Bone marrow aspirate smear:
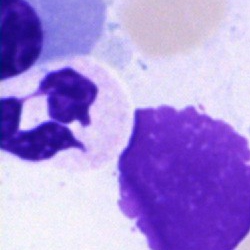
The morphological class is neutrophil (segmented).